Bone marrow aspirate smear · field centered on one cell — 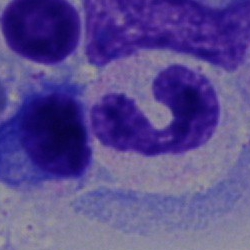
Classification — neutrophil (band).